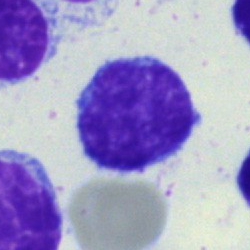
The cell is lymphocyte.